May-Grünwald-Giemsa stain; cropped around one cell; bone marrow aspirate smear:
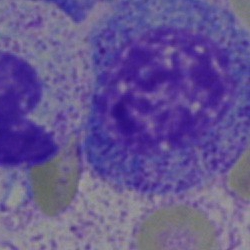Specimen: bone marrow smear.
Cell: myelocyte.
Lineage: myeloid.